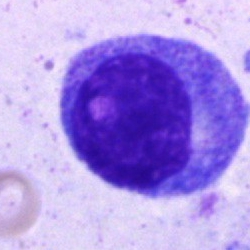
Q: What is the morphological classification of this cell?
A: Promyelocyte.